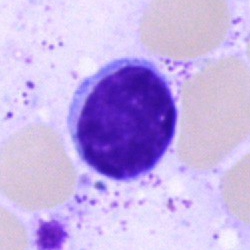Morphological class = lymphocyte.